Bone marrow smear.
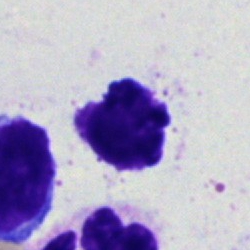 Cell at the center identified as an artifact.